Bone marrow aspirate smear.
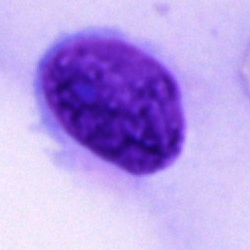An artifact.